Bone marrow aspirate smear
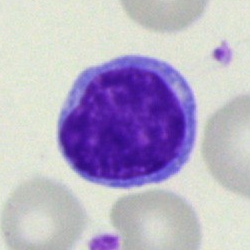Classification — lymphocyte.